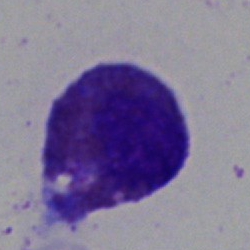

Morphological class = eosinophilic granulocyte.